Bone marrow smear; MGG-stained — 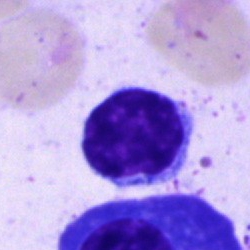
Impression — lymphocyte.